Bone marrow smear:
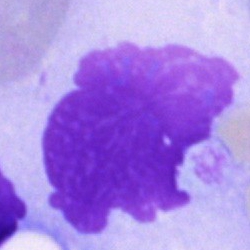
An artifact.